250×250 · bone marrow smear · field centered on one cell:
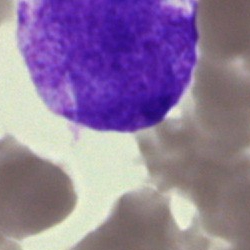{"cell_type": "blast"}